Bone marrow aspirate smear
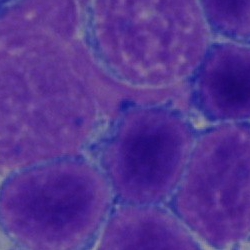 A lymphocyte.